250 by 250 pixels; bone marrow aspirate smear.
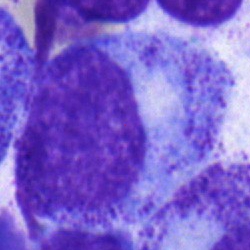
A promyelocyte.